Bone marrow smear.
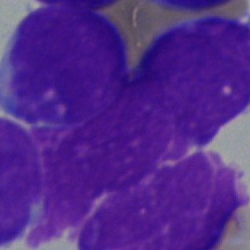
The cell shown is a blast.